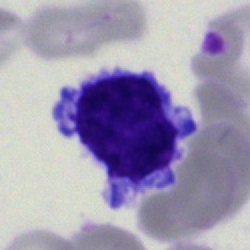
Lymphocyte.